Image size 250×250 · bone marrow aspirate smear
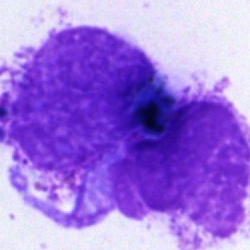

Q: What is shown here?
A: Artifact.